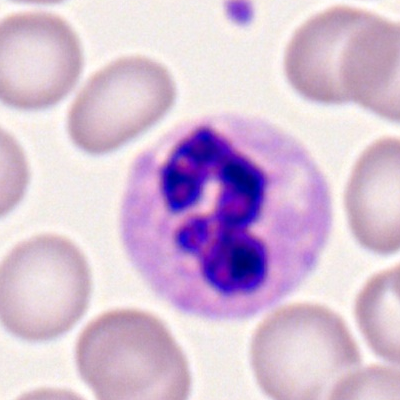Specimen: peripheral blood smear.
Morphological class: neutrophil (segmented).
Lineage: myeloid.